Bone marrow aspirate smear:
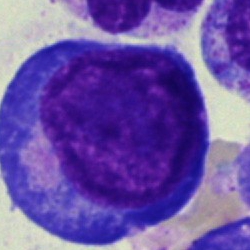Q: What cell is this?
A: Pronormoblast.